Bone marrow smear.
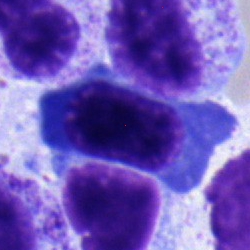{"cell_type": "erythroblast", "lineage": "erythroid"}